Pappenheim-stained; bone marrow aspirate smear; 250×250 px: 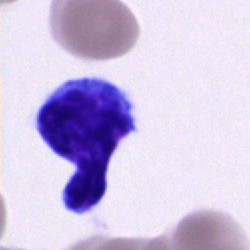 Q: What is the morphological classification of this cell?
A: It is a blast.